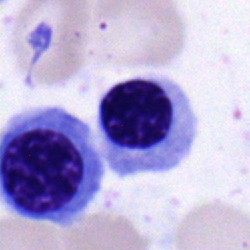

Specimen: bone marrow aspirate smear.
Morphological class: nucleated red blood cell.